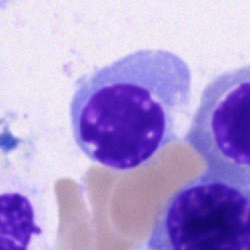Bone marrow aspirate smear, cell at the center — nucleated red cell.